Bone marrow aspirate smear. May-Grünwald-Giemsa/Pappenheim stain — 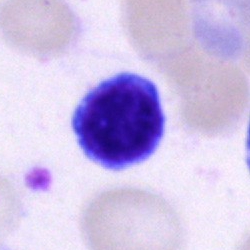
Morphological class: lymphocyte.